Peripheral blood film: 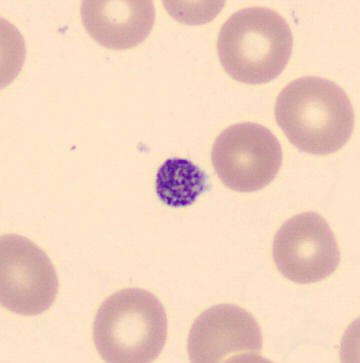
Q: What is shown here?
A: A platelet (thrombocyte).